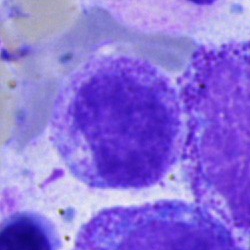Specimen: bone marrow aspirate smear.
Morphological class: myelocyte.
Lineage: myeloid.